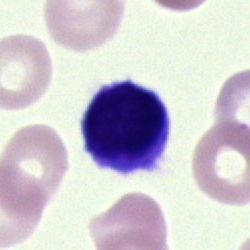
Artifact.